Bone marrow aspirate smear — 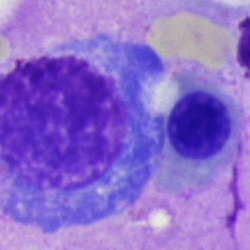

Morphology — erythroblast.